Bone marrow smear — 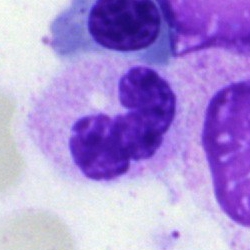

The cell shown is a band neutrophil.